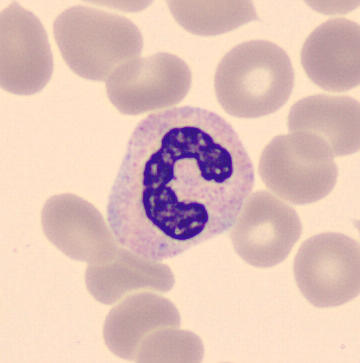A band-form neutrophil.
Acquisition: May Grünwald-Giemsa stain. Peripheral blood smear. Imaged on a CellaVision DM96 analyser.